Bone marrow aspirate smear:
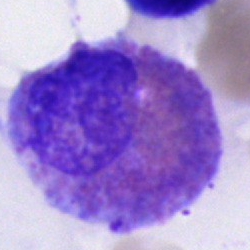Showing an eosinophilic granulocyte.